Bone marrow smear:
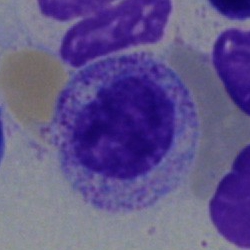Myelocyte.